Bone marrow smear:
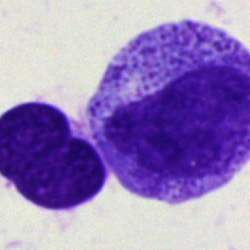
Impression — myelocyte.